Single-cell crop · bone marrow aspirate smear.
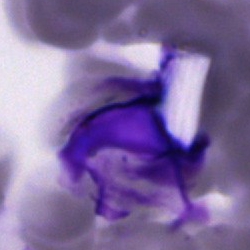Q: What is shown here?
A: Artifact.